Brightfield, 40× oil-immersion objective; bone marrow aspirate smear; 250×250:
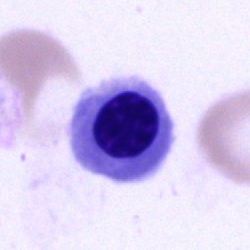Morphology consistent with a nucleated red blood cell.